Single-cell crop · bone marrow smear:
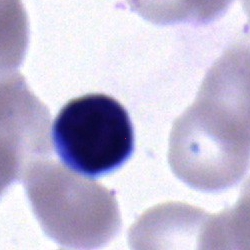

Morphological class = lymphocyte.